Bone marrow aspirate smear
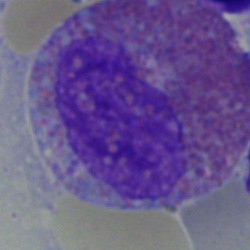 The cell shown is an eosinophilic granulocyte.